100× oil immersion, 14.14 px/µm. Peripheral blood smear
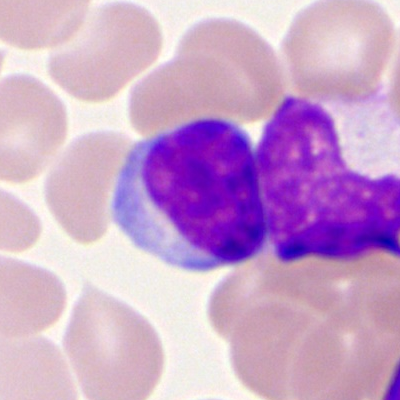
Cell type = lymphocyte.